Bone marrow smear:
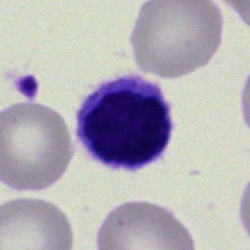

A lymphocyte.